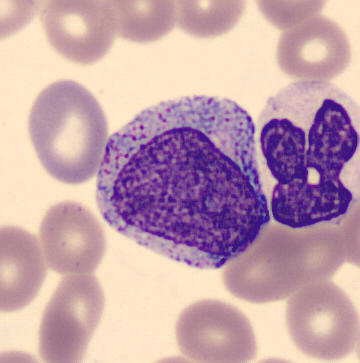

Specimen: peripheral blood film.
Cell type: promyelocyte.